Peripheral blood film: 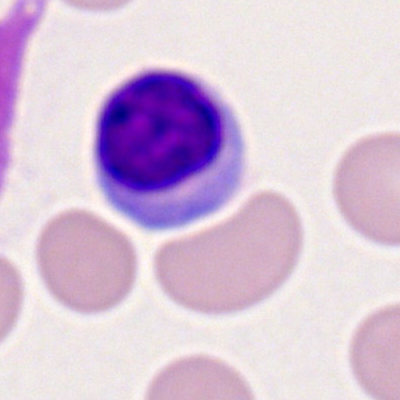
Typical lymphocyte.